Bone marrow aspirate smear. 40× oil immersion.
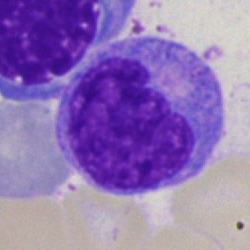

The cell shown is a monocyte.